Bone marrow smear; 40× objective, oil immersion; cell of interest centered in the field.
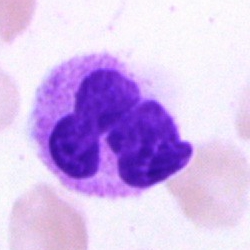 The classification is polymorphonuclear neutrophil.